Image size 250×250 · bone marrow smear — 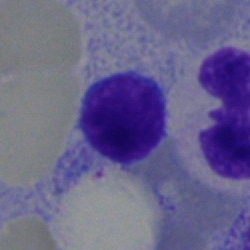

Morphology consistent with a lymphocyte.